Peripheral blood smear.
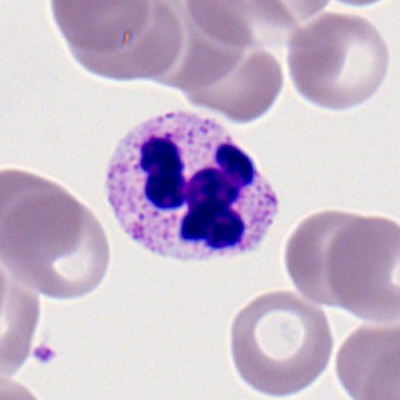The morphological class is neutrophil (segmented).